Bone marrow aspirate smear.
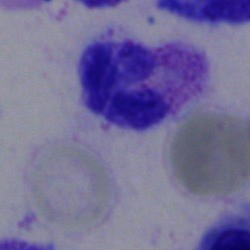

Cell at the center identified as a polymorphonuclear neutrophil.